Single-cell crop. Peripheral blood film
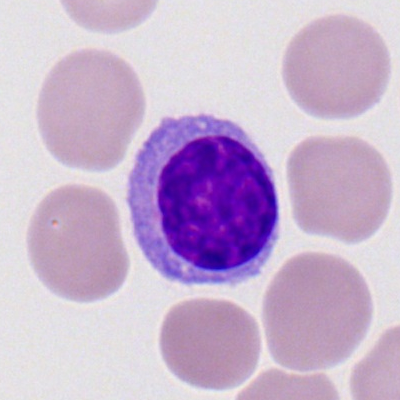 Cell at the center identified as a typical lymphocyte.